Bone marrow aspirate smear; MGG-stained.
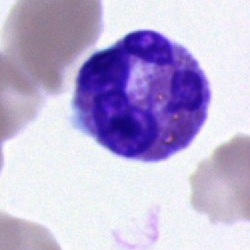
This is an eosinophilic granulocyte.